Bone marrow smear
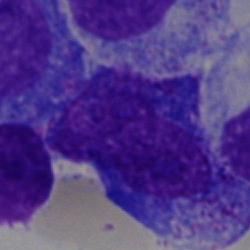
The cell is progranulocyte.